250 by 250 pixels. MGG-stained. Bone marrow aspirate smear:
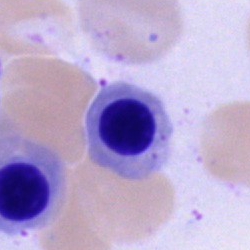 Cell type: nucleated red blood cell.